Bone marrow aspirate smear · image size 250×250:
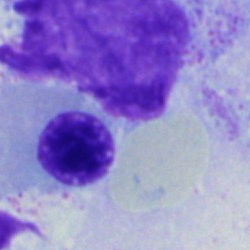 Q: Identify the cell.
A: Nucleated red blood cell.